Bone marrow aspirate smear · cell of interest centered in the field · MGG-stained.
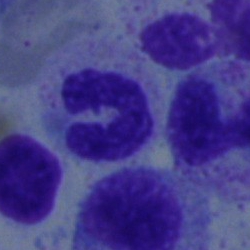 A neutrophil (band).